Bone marrow smear; image size 250×250:
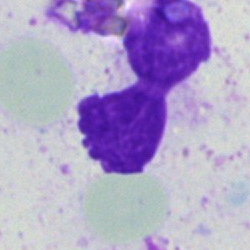Q: What is shown here?
A: An artifact.